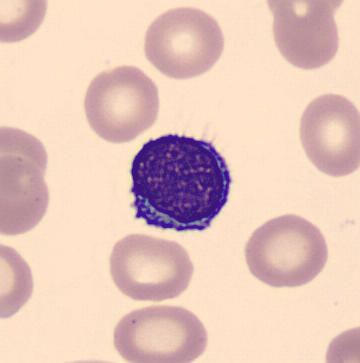 Q: What type of cell is this?
A: It is a lymphocyte.